Bone marrow smear: 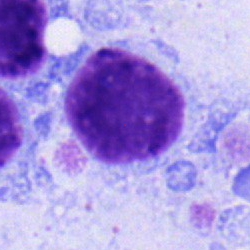

Cell type: lymphocyte.